May-Grünwald-Giemsa/Pappenheim stain · bone marrow aspirate smear · 40× objective, oil immersion.
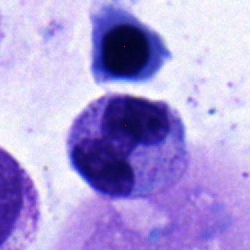
Cell at the center identified as a neutrophil (band).